Bone marrow smear; MGG-stained; brightfield, 40× oil-immersion objective
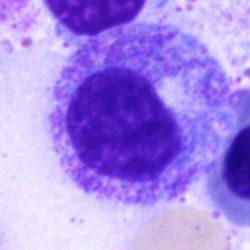 {"cell_type": "promyelocyte", "lineage": "myeloid"}